MGG-stained; bone marrow smear: 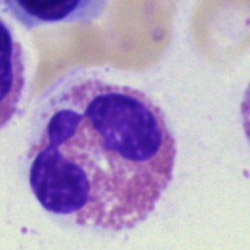

Showing an eosinophilic granulocyte.